Bone marrow smear:
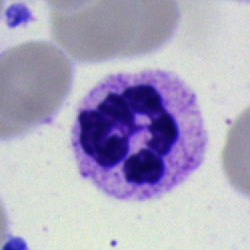Q: What is the morphological classification of this cell?
A: It is a polymorphonuclear neutrophil.